Bone marrow smear. 40× objective, oil immersion — 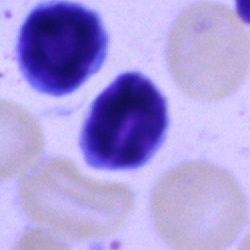 Morphological class = lymphocyte.